Bone marrow aspirate smear; May-Grünwald-Giemsa stain:
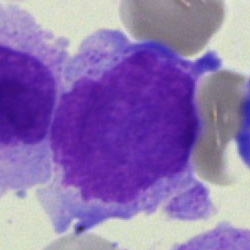Showing a blast.